Bone marrow aspirate smear · 250 by 250 pixels: 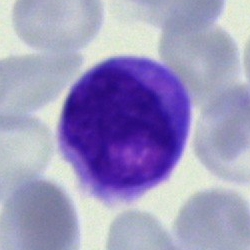 {"cell_type": "lymphocyte"}